Peripheral blood smear; 400 by 400 pixels: 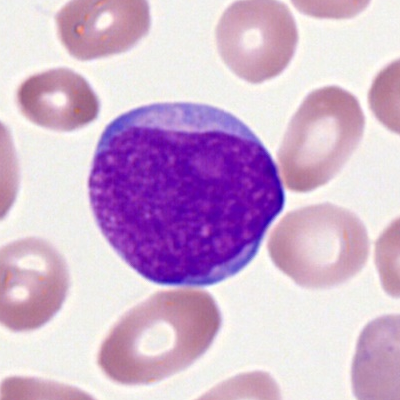 Morphology — myeloblast.